Pappenheim-stained · bone marrow aspirate smear — 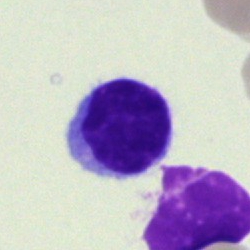 Cell at the center identified as a lymphocyte.